Cell of interest centered in the field; bone marrow smear.
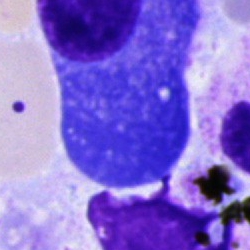 Q: What is shown here?
A: A plasma cell.